Field centered on one cell; bone marrow smear; image size 250×250 — 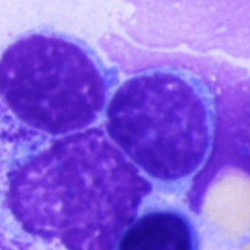 Specimen: bone marrow smear.
Classification: lymphocyte.
Lineage: lymphoid.